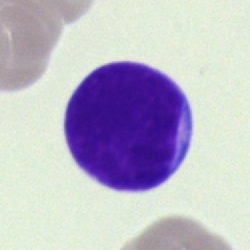

Unidentifiable cell.